Bone marrow smear:
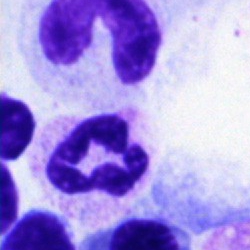

Showing a segmented neutrophil.